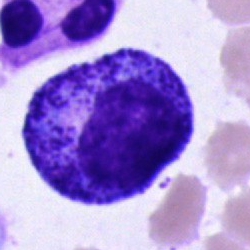
This is a promyelocyte.